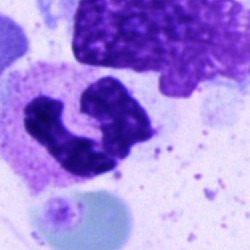

Single-cell crop from a bone marrow smear: segmented neutrophil.